Bone marrow aspirate smear
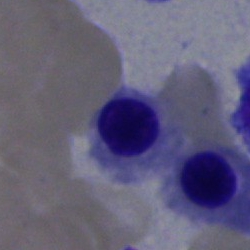
The cell type is nucleated red cell.